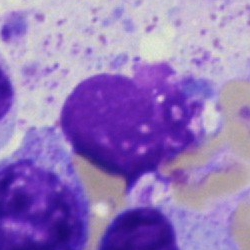 Morphology consistent with an artefact.